Bone marrow aspirate smear; field centered on one cell — 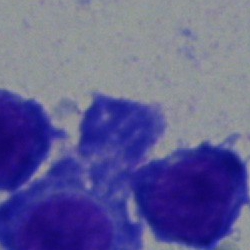

Morphology consistent with a plasma cell.